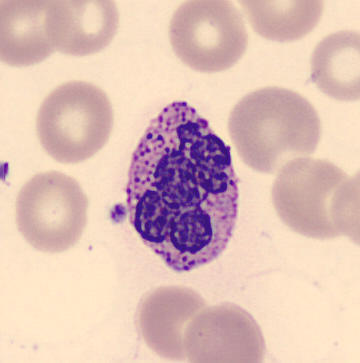
Morphological class = basophilic granulocyte.